Peripheral blood smear.
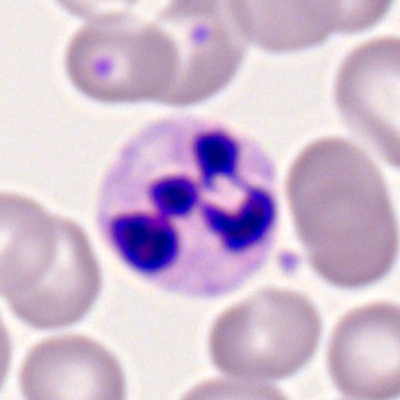

Cell at the center identified as a polymorphonuclear neutrophil.